40× objective, oil immersion; May-Grünwald-Giemsa/Pappenheim stain; bone marrow smear
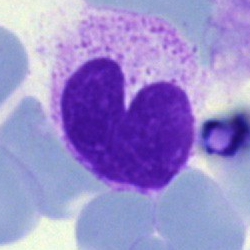Cell type = artefact.